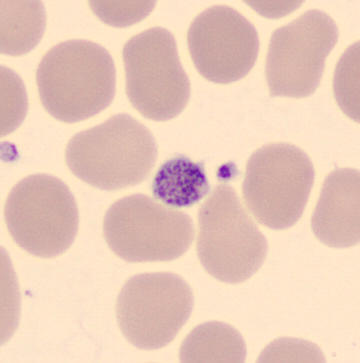 Peripheral blood film. MGG stain. 360×363 px.

Morphological class — platelet.